May-Grünwald-Giemsa stain · bone marrow smear — 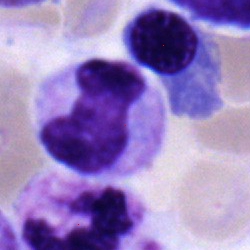A neutrophil (band).